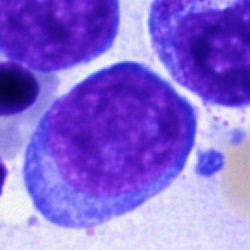
Morphology consistent with a blast cell.